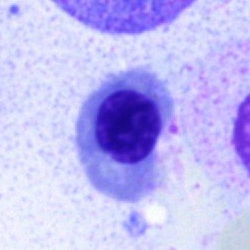
Cell: erythroblast.